Bone marrow aspirate smear: 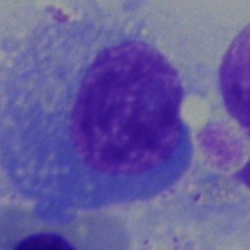

Cell: plasmacyte.